Bone marrow aspirate smear; 250×250 px; Pappenheim-stained:
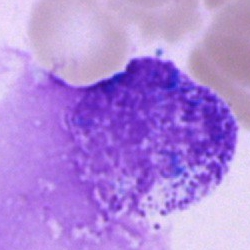This is an artefact.